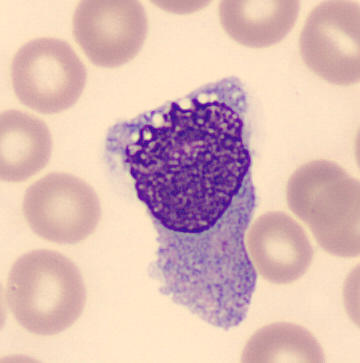
Monocyte. Acquisition: Peripheral blood film.